Bone marrow aspirate smear
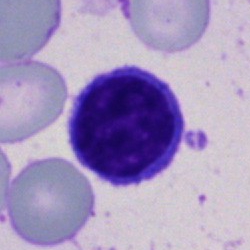Cell at the center identified as a lymphocyte.